40× oil immersion. Bone marrow aspirate smear — 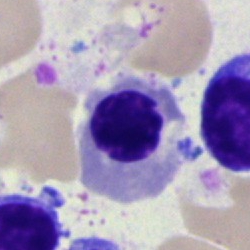 Q: Which cell type is shown here?
A: This is an erythroblast.